Bone marrow smear: 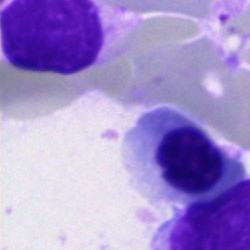

Morphological class — nucleated red cell.